Single-cell crop. Bone marrow aspirate smear. Image size 250×250.
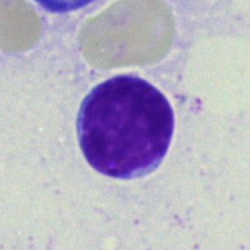 {"cell_type": "lymphocyte"}